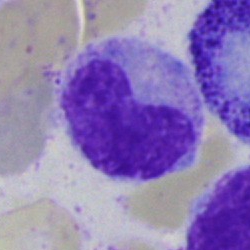
Morphological class — metamyelocyte.